Single-cell crop. Bone marrow aspirate smear. May-Grünwald-Giemsa stain:
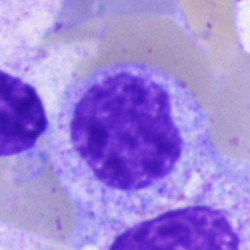Morphological class: myelocyte.